Field centered on one cell; bone marrow smear; 40× objective, oil immersion:
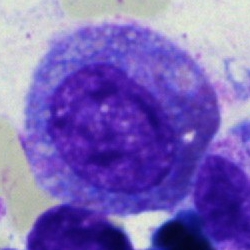 Q: Which cell type is shown here?
A: A progranulocyte.